Bone marrow aspirate smear; 250 by 250 pixels; May-Grünwald-Giemsa/Pappenheim stain: 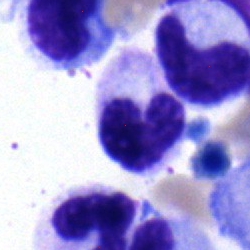 Classification — band-form neutrophil.